Bone marrow smear
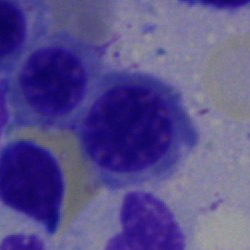Specimen: bone marrow aspirate smear.
Cell type: normoblast.
Lineage: erythroid.